Bone marrow smear. Brightfield, 40× oil-immersion objective:
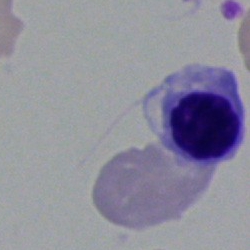

Cell = erythroblast.